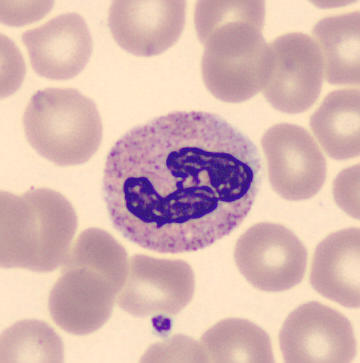 Preparation: 360×363; peripheral blood film. Identified as a segmented neutrophil.